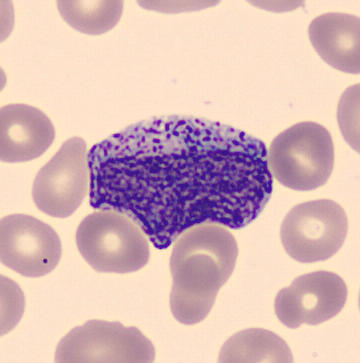 Cell at the center identified as a progranulocyte.

Peripheral blood film · MGG-stained.